Bone marrow aspirate smear:
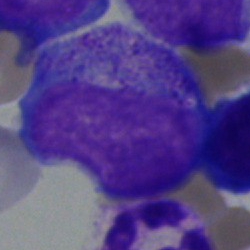
Cell = progranulocyte.